250×250; bone marrow aspirate smear
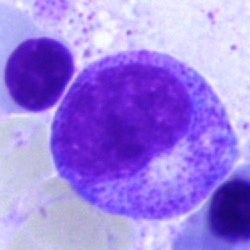

A myelocyte.